Bone marrow aspirate smear:
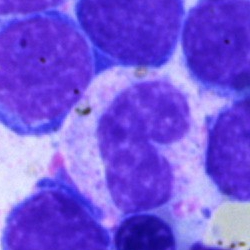

Q: What is shown here?
A: It is a segmented neutrophil.